Bone marrow aspirate smear · 40× objective, oil immersion.
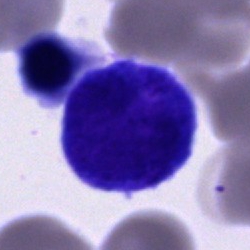
Morphology consistent with an unidentifiable cell.